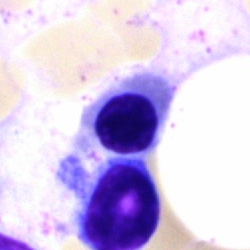

The classification is erythroblast.